Cell of interest centered in the field. Image size 250×250. Bone marrow smear — 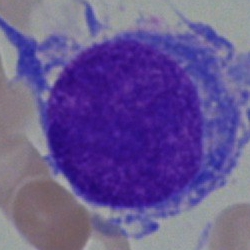Morphology — blast.